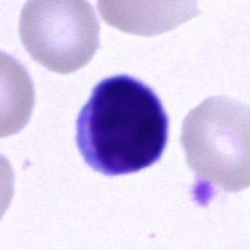

Classification = lymphocyte.